Bone marrow smear: 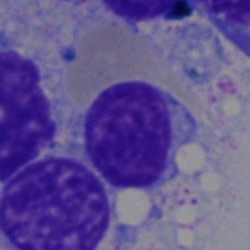The cell shown is a lymphocyte.